Bone marrow smear.
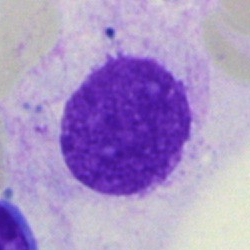

Specimen: bone marrow smear.
Cell: artifact.